Field centered on one cell · bone marrow smear · 250 by 250 pixels — 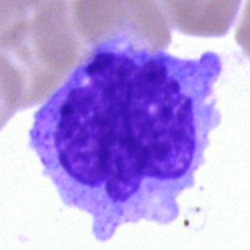Showing a monocyte.